Single-cell crop. Peripheral blood film. Romanowsky stain.
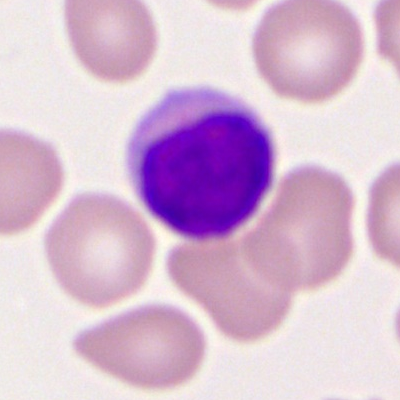Q: Identify the cell.
A: It is a lymphocyte.